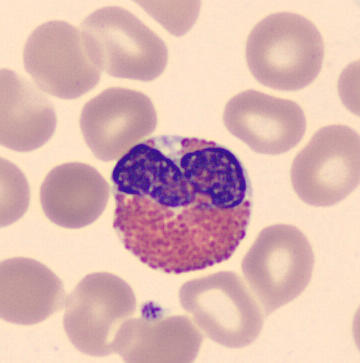
Preparation: Peripheral blood film.

Q: Which cell type is shown here?
A: This is an eosinophilic granulocyte.